Peripheral blood film; image size 400×400: 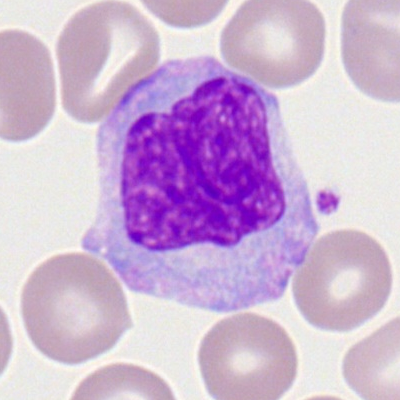
Morphology consistent with a monocyte.